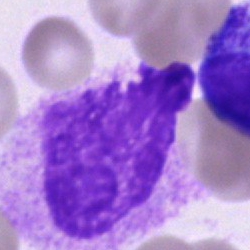
Specimen: bone marrow aspirate smear.
Classification: artifact.